Bone marrow aspirate smear:
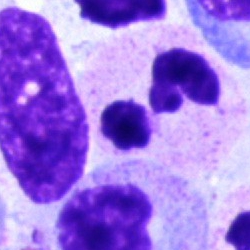
Morphology → polymorphonuclear neutrophil.